Bone marrow aspirate smear: 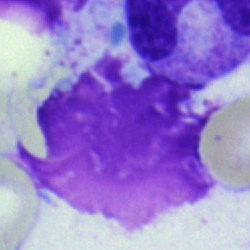
Cell at the center identified as an artefact.